Bone marrow smear.
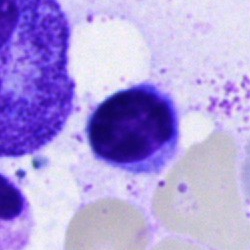

The cell shown is a lymphocyte.